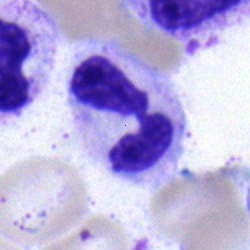

Classification = polymorphonuclear neutrophil.